Bone marrow smear · brightfield microscopy, 40× oil immersion
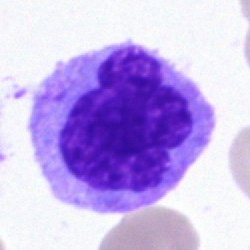
The cell shown is a monocyte.